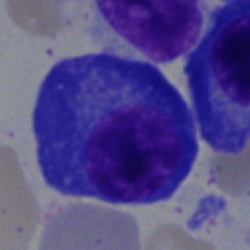

Cell: plasmacyte.